Bone marrow aspirate smear.
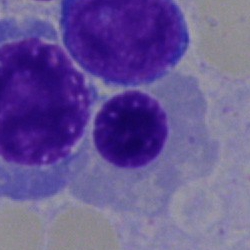

Morphological class: nucleated red blood cell.